Peripheral blood film — 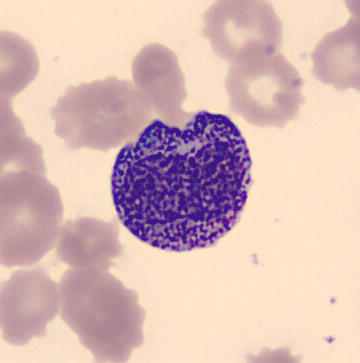{"cell_type": "myelocyte", "lineage": "myeloid"}